250 by 250 pixels; bone marrow smear
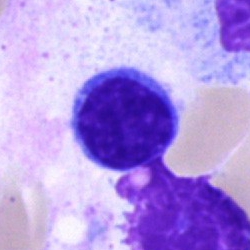
A lymphocyte.